Bone marrow aspirate smear
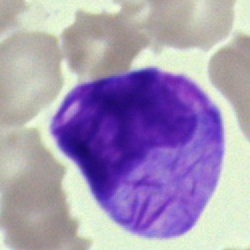

This is a cell with bundled Auer rods.